Bone marrow smear · cropped around one cell · May-Grünwald-Giemsa stain.
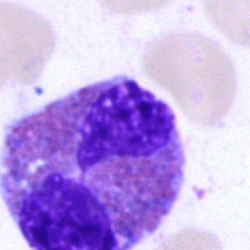{"cell_type": "eosinophilic granulocyte"}